Bone marrow aspirate smear.
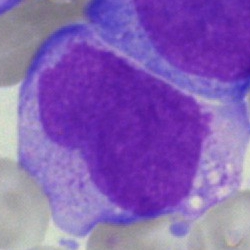

Q: What is shown here?
A: Blast.